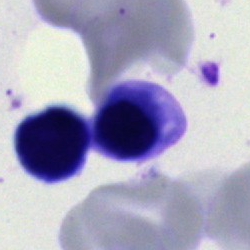 Cell: nucleated red blood cell.